Cropped around one cell · bone marrow smear:
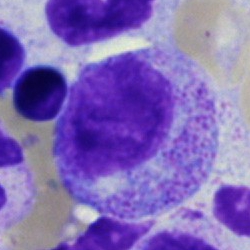
This is a myelocyte.